Bone marrow aspirate smear.
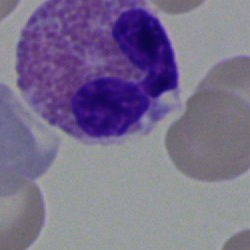The cell shown is an eosinophil.